Bone marrow smear: 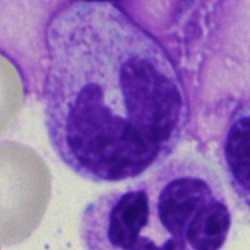Morphology consistent with a band-form neutrophil.